Bone marrow aspirate smear — 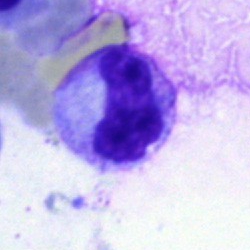
Morphological class: metamyelocyte.